Bone marrow smear.
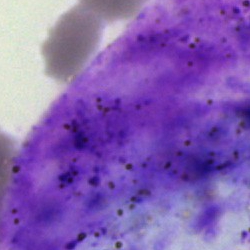 Specimen: bone marrow smear.
Cell: artefact.